Bone marrow aspirate smear.
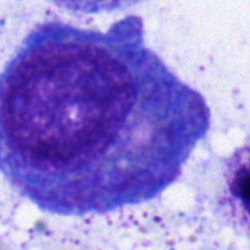 The cell shown is an eosinophilic granulocyte.